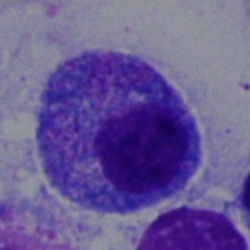

Q: What is shown here?
A: A promyelocyte.